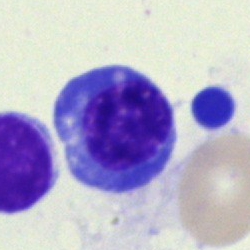

Cell: nucleated red cell.